Bone marrow smear — 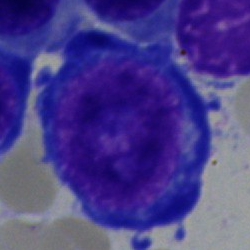

{"cell_type": "pronormoblast"}